Bone marrow smear. 40× oil immersion. Single-cell crop.
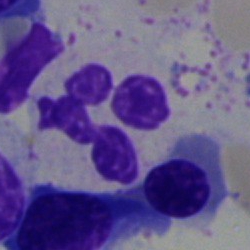

The morphological class is segmented neutrophil.